MGG-stained. Bone marrow aspirate smear. 40× oil immersion.
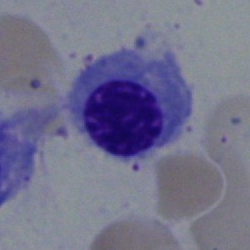 Cell type = normoblast.